May-Grünwald-Giemsa stain. Brightfield, 40× oil-immersion objective. Bone marrow smear — 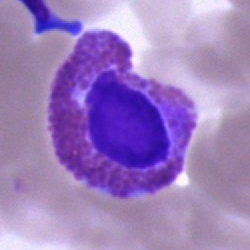

Specimen: bone marrow aspirate smear.
Cell: eosinophil.
Lineage: myeloid.